Bone marrow aspirate smear.
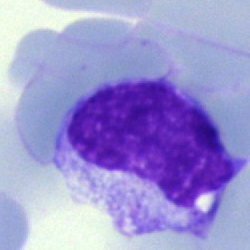 Q: Which cell type is shown here?
A: This is a metamyelocyte.